Bone marrow aspirate smear — 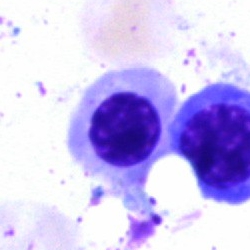 Q: What is shown here?
A: An erythroblast.